Bone marrow aspirate smear; 250×250 px
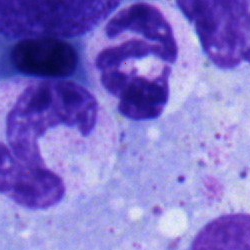
Morphological class — segmented neutrophil.